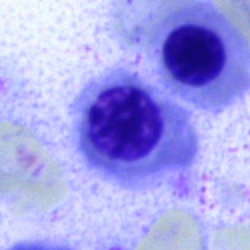Specimen: bone marrow smear.
Classification: erythroblast.
Lineage: erythroid.